Bone marrow smear · May-Grünwald-Giemsa/Pappenheim stain.
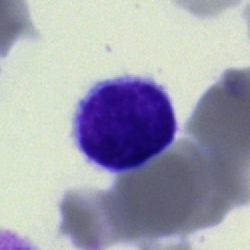
A lymphocyte.